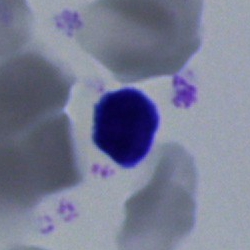Showing a lymphocyte.